Brightfield, 100× oil-immersion objective; peripheral blood smear.
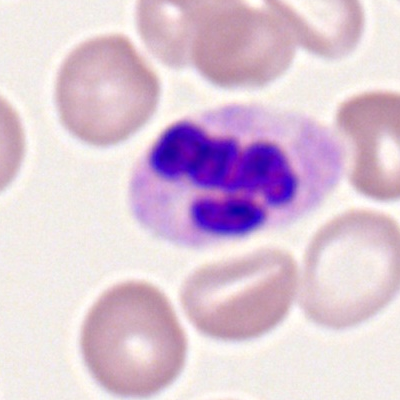

Morphology — segmented neutrophil.